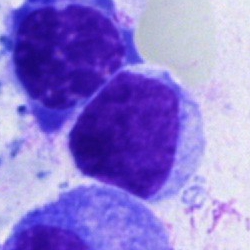
Specimen: bone marrow smear.
Morphological class: lymphocyte.
Lineage: lymphoid.